Bone marrow aspirate smear.
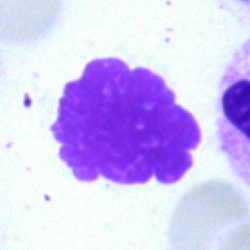
Morphology — artefact.